Bone marrow aspirate smear
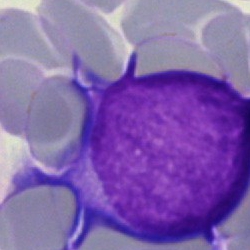 Specimen: bone marrow smear.
Morphological class: blast cell.